Field centered on one cell. Bone marrow smear. Image size 250×250
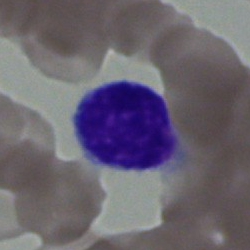

Specimen: bone marrow smear.
Morphological class: lymphocyte.
Lineage: lymphoid.